Bone marrow smear: 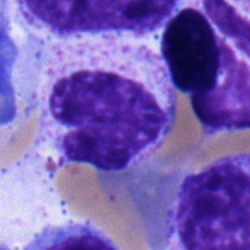{"cell_type": "band neutrophil"}